Bone marrow aspirate smear — 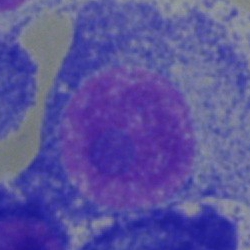

This is a plasma cell.